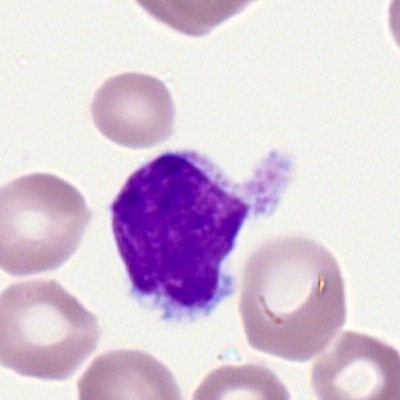 Q: What is the morphological classification of this cell?
A: A typical lymphocyte.